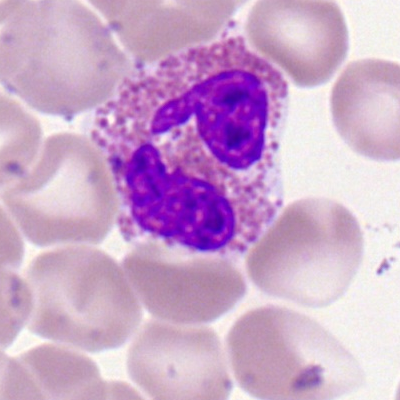 The cell type is eosinophil.